Field centered on one cell; bone marrow aspirate smear: 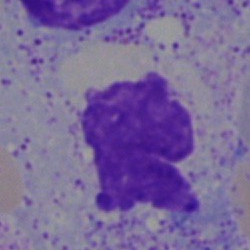

Cell type — artifact.